Bone marrow smear.
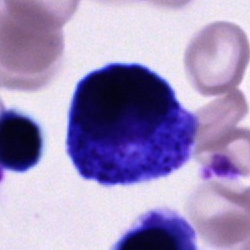 The cell shown is a progranulocyte.